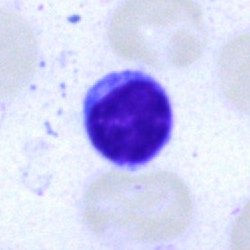Lymphocyte.